Bone marrow smear — 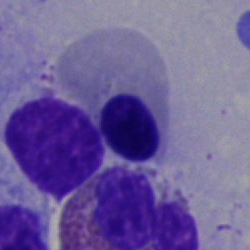 The morphological class is nucleated red cell.